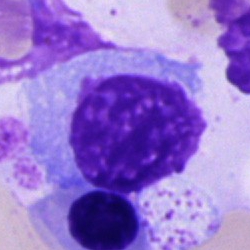 Cell type = unidentifiable cell.